Bone marrow aspirate smear:
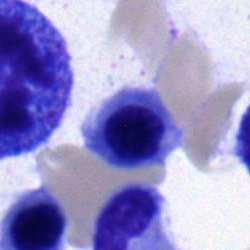Impression → nucleated red blood cell.